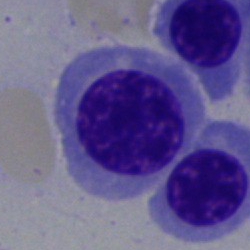

Classification: nucleated red blood cell.